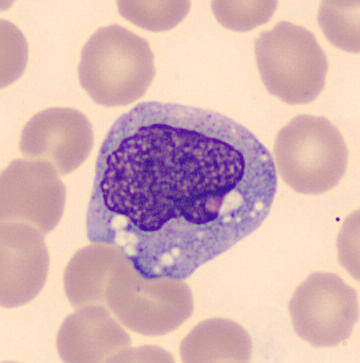Cell — monocyte.

Peripheral blood film.